Bone marrow aspirate smear · 40× oil immersion · May-Grünwald-Giemsa/Pappenheim stain — 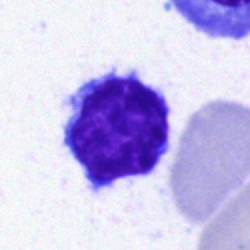The cell is lymphocyte.